May-Grünwald-Giemsa-stained; peripheral blood smear.
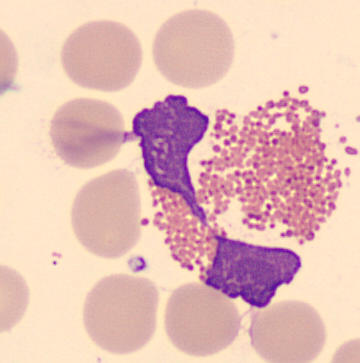

Q: Which cell type is shown here?
A: An eosinophil.